Bone marrow smear · 250 by 250 pixels · May-Grünwald-Giemsa/Pappenheim stain:
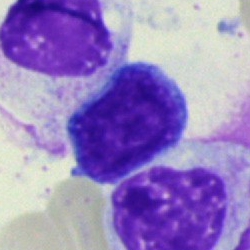
A blast.